Bone marrow smear: 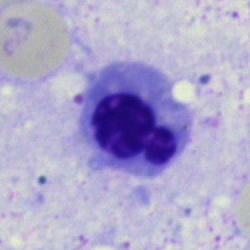Showing an erythroblast.